Cell of interest centered in the field. Bone marrow smear — 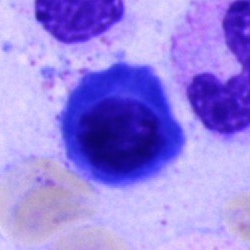
This is a plasma cell.